Bone marrow smear:
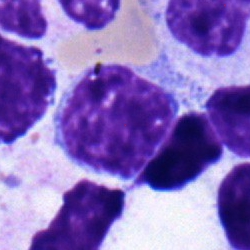

Morphology → lymphocyte.